Bone marrow aspirate smear. Image size 250×250 — 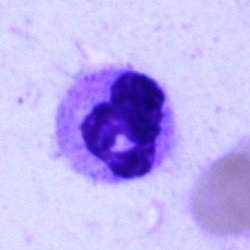Specimen: bone marrow aspirate smear.
Cell: polymorphonuclear neutrophil.